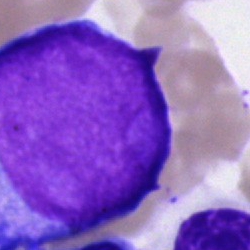 Bone marrow smear showing a blast.